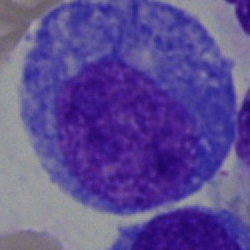Q: What cell is this?
A: It is a progranulocyte.